May-Grünwald-Giemsa/Pappenheim stain · bone marrow aspirate smear
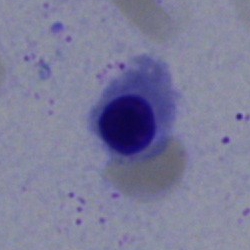 Showing a nucleated red blood cell.